Bone marrow smear. May-Grünwald-Giemsa/Pappenheim stain — 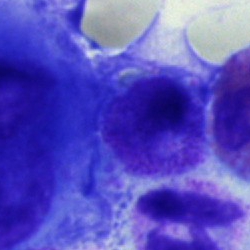 The classification is unidentifiable cell.